Bone marrow aspirate smear; 250 by 250 pixels
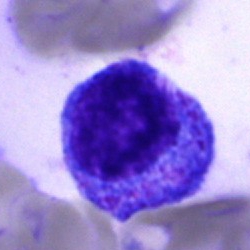

Morphological class = promyelocyte.